MGG-stained; bone marrow smear — 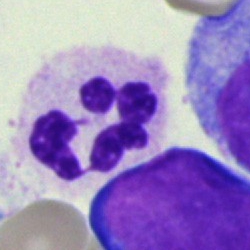The cell shown is a polymorphonuclear neutrophil.